Bone marrow aspirate smear · cell of interest centered in the field
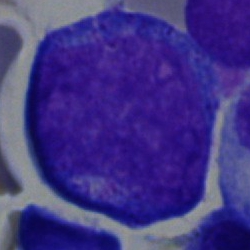A promyelocyte.